Peripheral blood smear.
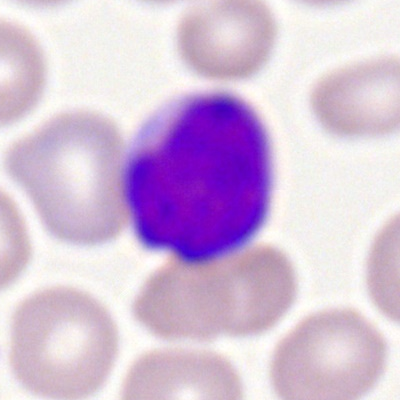Specimen: peripheral blood film.
Classification: myeloblast.